Bone marrow smear:
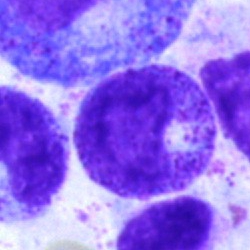
Cell: myelocyte.